Bone marrow aspirate smear — 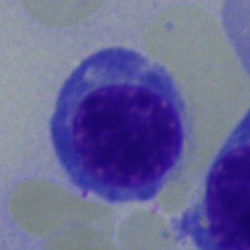
Specimen: bone marrow smear.
Cell type: normoblast.
Lineage: erythroid.